Peripheral blood smear — 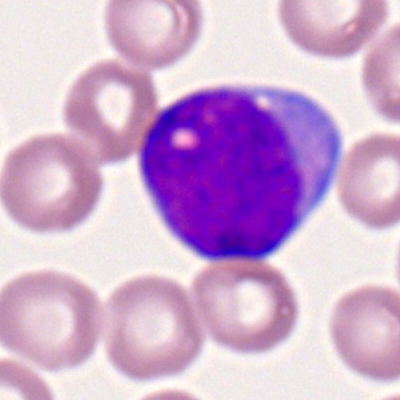

Cell = myeloid blast.